250 by 250 pixels; bone marrow aspirate smear; May-Grünwald-Giemsa stain — 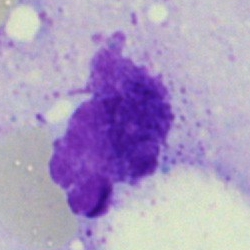Specimen: bone marrow smear.
Classification: artifact.